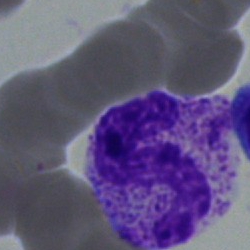

Bone marrow smear showing a stab cell.